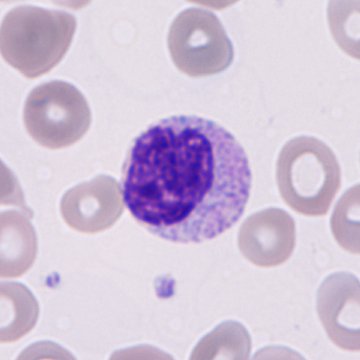{"cell_type": "immature granulocyte (promyelocyte, myelocyte or metamyelocyte)", "lineage": "myeloid"}